Bone marrow aspirate smear; Pappenheim-stained; image size 250×250 — 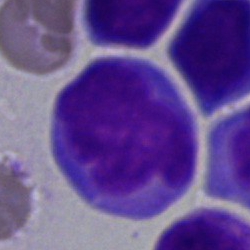
Cell at the center identified as a blast.